Bone marrow aspirate smear · 250×250:
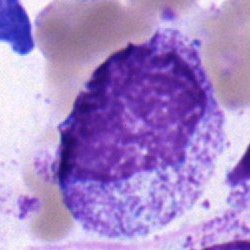
Showing a myelocyte.